40× objective, oil immersion · single-cell crop · bone marrow aspirate smear:
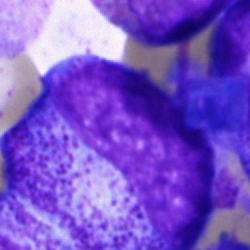 Cell type = promyelocyte.